Bone marrow smear · MGG-stained: 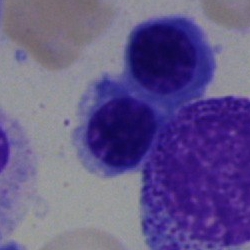

Morphology consistent with a nucleated red cell.